Bone marrow smear
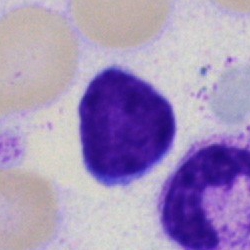
Specimen: bone marrow aspirate smear.
Morphological class: lymphocyte.